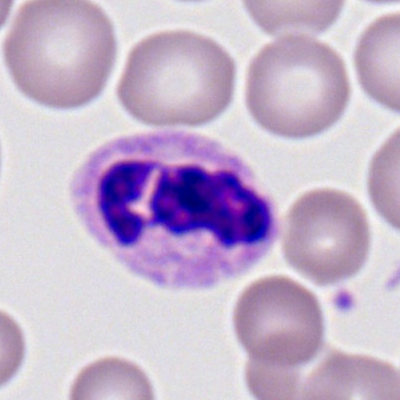 {"cell_type": "neutrophil (segmented)", "lineage": "myeloid"}